Romanowsky-type stain. Peripheral blood smear
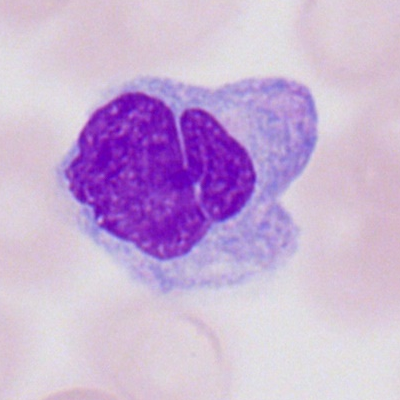

Cell at the center identified as a monocyte.